Bone marrow smear.
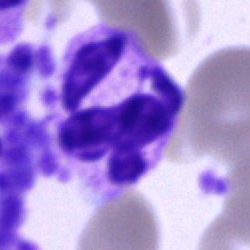

Q: Identify the cell.
A: This is a polymorphonuclear neutrophil.